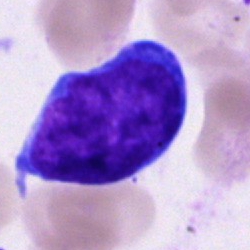 Q: Which cell type is shown here?
A: It is a blast.